40× oil immersion. Bone marrow aspirate smear.
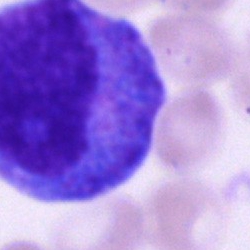The cell shown is a progranulocyte.